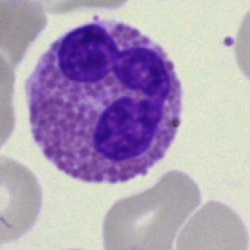Q: What cell is this?
A: An eosinophil.